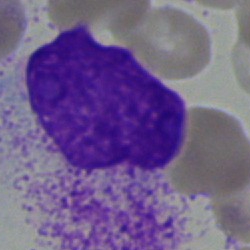This is a blast cell.